Bone marrow smear:
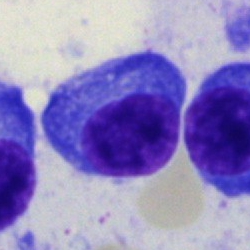

Cell = plasma cell.